40× objective, oil immersion · bone marrow smear.
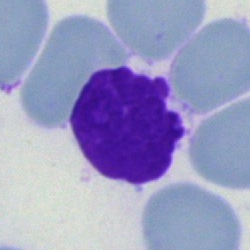 Q: What is shown here?
A: It is an artifact.